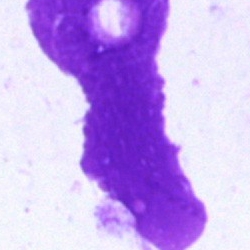
Showing an artifact.